Peripheral blood smear
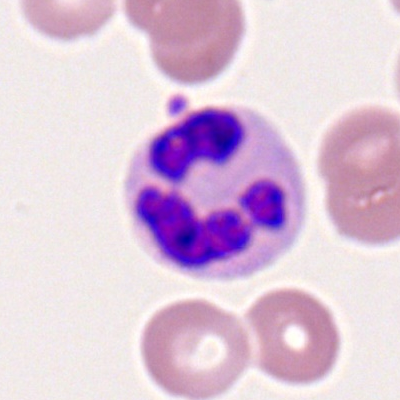A neutrophil (segmented).